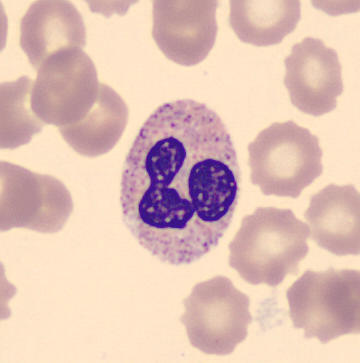Image: Imaged on a CellaVision DM96 analyser. Peripheral blood film. Single-cell crop. Classification = polymorphonuclear neutrophil.